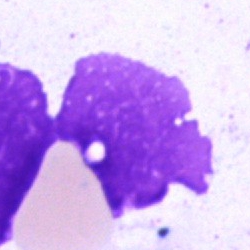 Single-cell crop from a bone marrow smear: artifact.